Bone marrow aspirate smear: 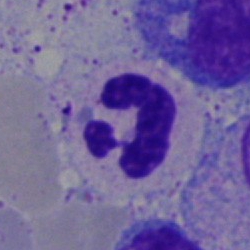
Cell at the center identified as a segmented neutrophil.